Bone marrow aspirate smear.
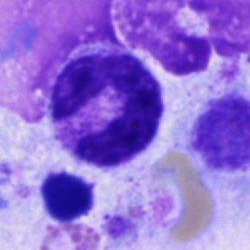 Cell = stab cell.